Bone marrow smear; 250×250 px: 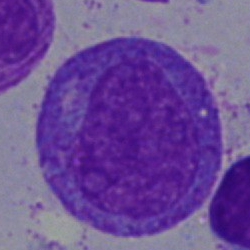

Specimen: bone marrow smear.
Cell: progranulocyte.